Bone marrow smear.
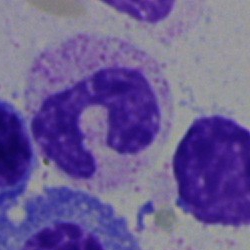
Polymorphonuclear neutrophil.